Peripheral blood film · 100× objective, oil immersion · cell of interest centered in the field — 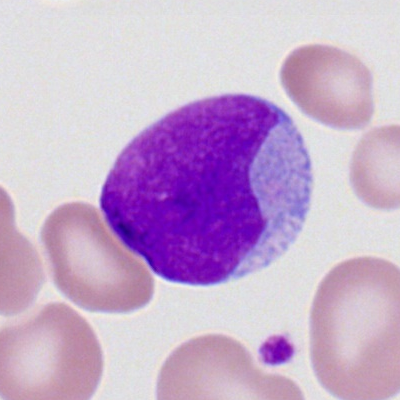 Morphological class = myeloid blast.